Peripheral blood film · 100× oil immersion · Romanowsky-stained.
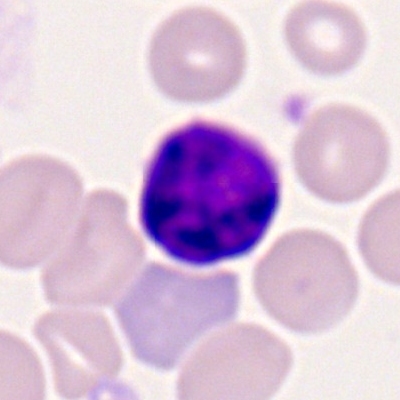The cell type is lymphocyte.